Bone marrow smear
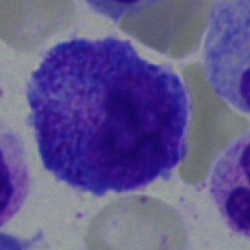 Q: Which cell type is shown here?
A: A progranulocyte.